40× oil immersion · bone marrow smear:
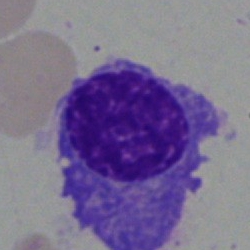
Q: What type of cell is this?
A: Plasmacyte.